Bone marrow smear.
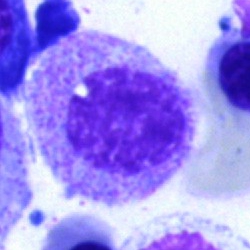 Cell: myelocyte.